Bone marrow aspirate smear:
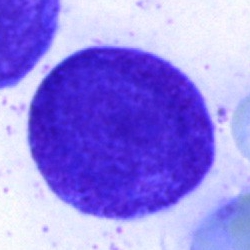Impression — promyelocyte.